MGG-stained; bone marrow aspirate smear; cell of interest centered in the field: 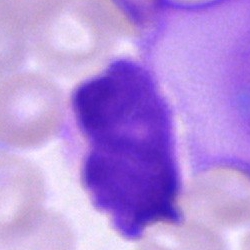 Cell at the center identified as an artifact.